Bone marrow aspirate smear · cropped around one cell: 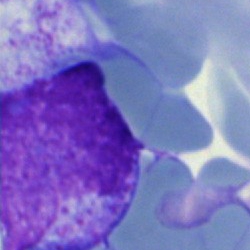

Impression → artifact.